Bone marrow aspirate smear:
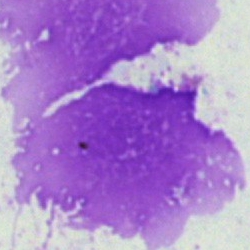 An artefact.